Bone marrow smear:
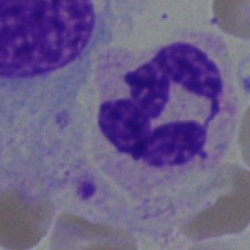 Specimen: bone marrow aspirate smear.
Cell: polymorphonuclear neutrophil.
Lineage: myeloid.